Bone marrow smear. 40× oil immersion:
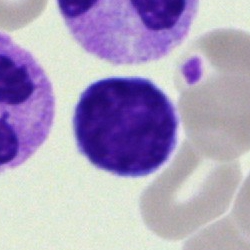 Q: What is shown here?
A: A lymphocyte.